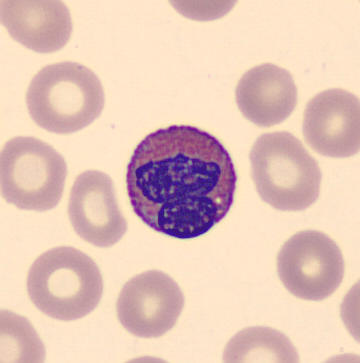
Peripheral blood film.

Classification — eosinophilic granulocyte.